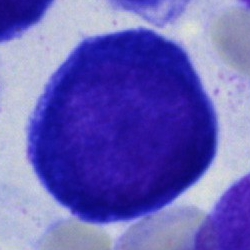 Showing a pronormoblast.